Bone marrow smear · field centered on one cell:
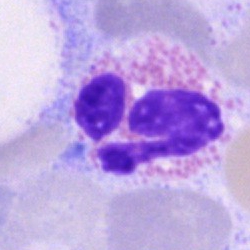

Cell = eosinophil.